Bone marrow smear; 40× oil immersion:
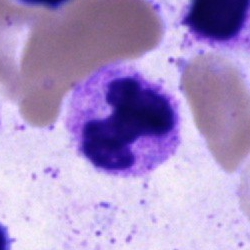Morphological class = polymorphonuclear neutrophil.